Bone marrow aspirate smear. 40× objective, oil immersion. May-Grünwald-Giemsa stain.
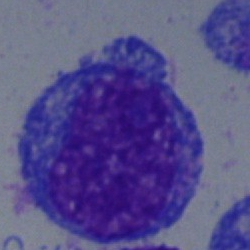Q: What is shown here?
A: A blast cell.